Bone marrow smear: 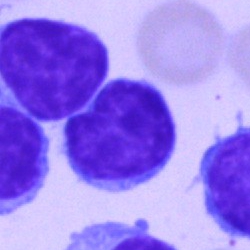

Q: What is shown here?
A: This is a lymphocyte.